Romanowsky-type stain; peripheral blood film; image size 400×400 — 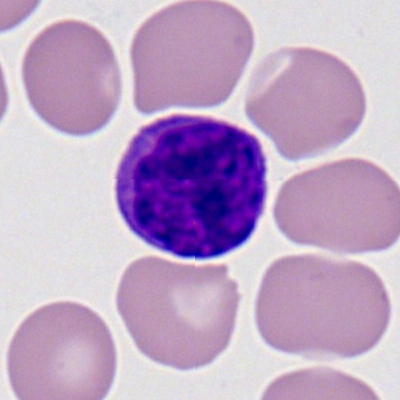Cell type: typical lymphocyte.